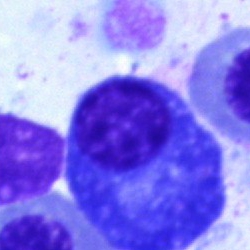 Classification: plasma cell.